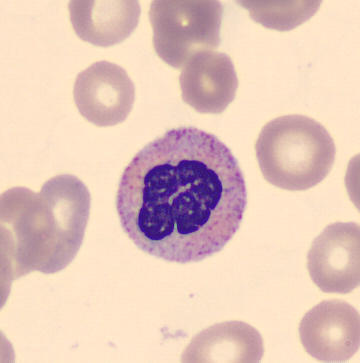
Cell at the center identified as a neutrophil (band).
Peripheral blood smear; MGG-stained; CellaVision DM96 digital cell image.